Bone marrow smear · brightfield, 40× oil-immersion objective: 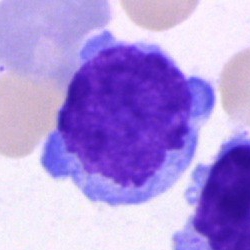Morphology → lymphocyte.